Bone marrow aspirate smear
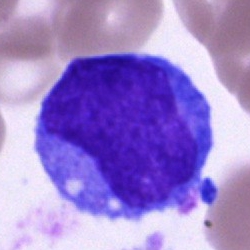

Morphology consistent with a blast cell.